Bone marrow aspirate smear:
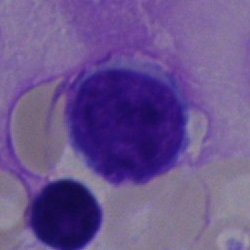 Morphology → lymphocyte.